Bone marrow smear — 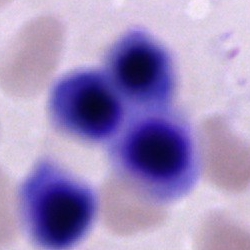 Classification — nucleated red cell.